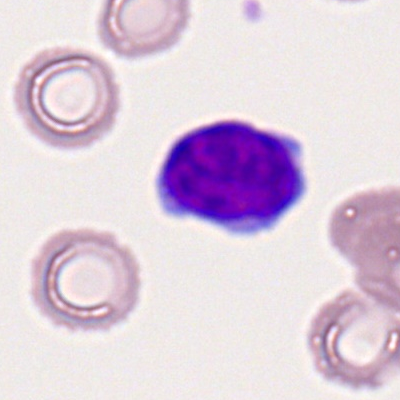Impression → typical lymphocyte.